MGG-stained · bone marrow aspirate smear · 250 by 250 pixels:
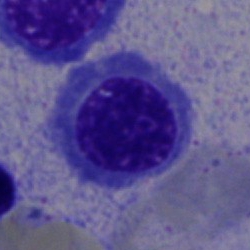{"cell_type": "erythroblast", "lineage": "erythroid"}